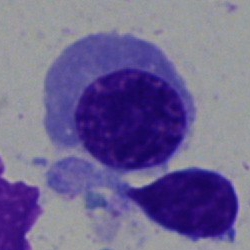

Cell at the center identified as an erythroblast.